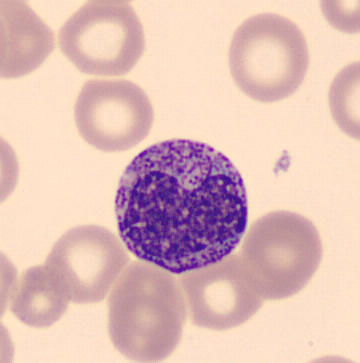 Peripheral blood smear.

The cell type is metamyelocyte.